Bone marrow smear: 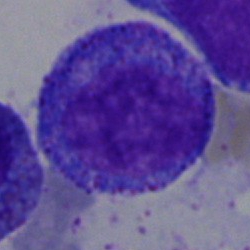
Q: What cell is this?
A: Progranulocyte.